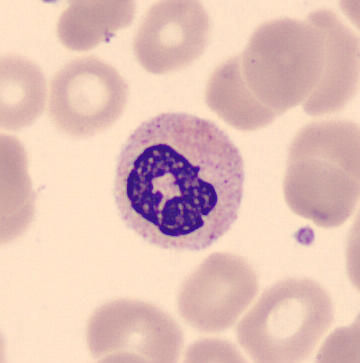

Peripheral blood film. MGG stain.

A neutrophil (band).